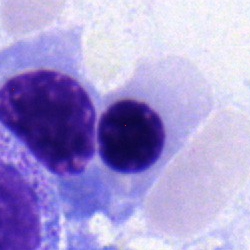

Nucleated red cell.